Bone marrow smear
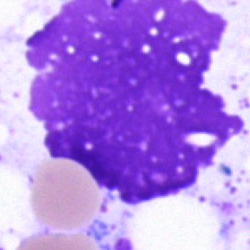
The classification is artefact.